Bone marrow aspirate smear · 250 by 250 pixels.
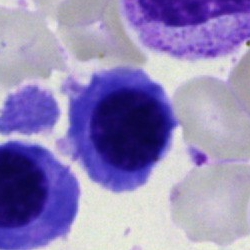 Q: Which cell type is shown here?
A: It is a nucleated red cell.